400 by 400 pixels. Peripheral blood smear:
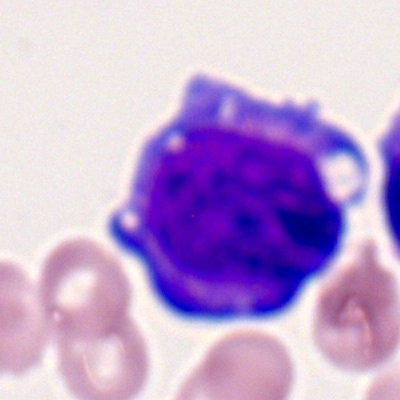
Q: Which cell type is shown here?
A: It is a myeloid blast.